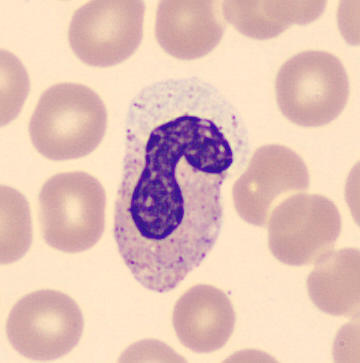 Classification = neutrophil (band).